Bone marrow smear: 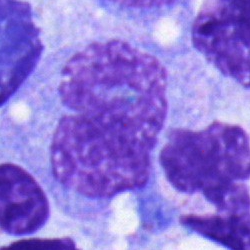

Showing a monocyte.